Bone marrow smear: 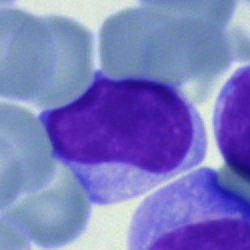 Q: What is shown here?
A: It is a lymphocyte.